Brightfield, 40× oil-immersion objective · bone marrow aspirate smear:
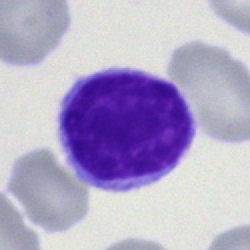Impression — lymphocyte.